Bone marrow aspirate smear: 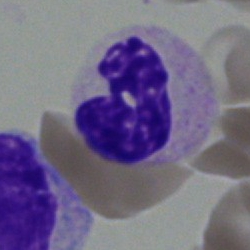 Classification — neutrophil (segmented).